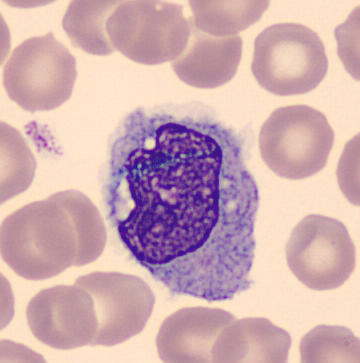Q: Which cell type is shown here?
A: Monocyte.